Bone marrow smear
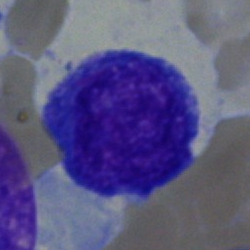 A blast.